Image size 250×250 · bone marrow aspirate smear · 40× objective, oil immersion:
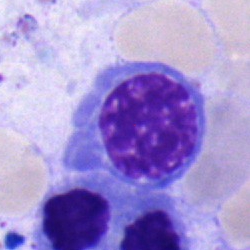 A nucleated red blood cell.